Bone marrow smear:
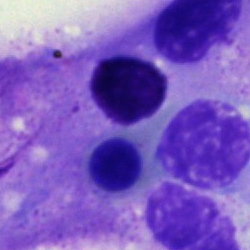

Specimen: bone marrow smear.
Cell type: normoblast.